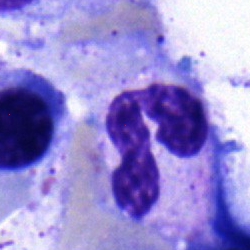Cell = neutrophil (segmented).